Peripheral blood film
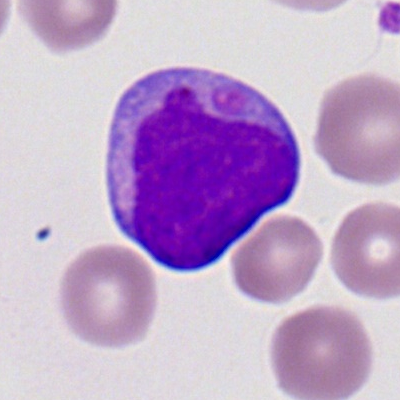{"cell_type": "myeloid blast"}